Bone marrow smear; image size 250×250.
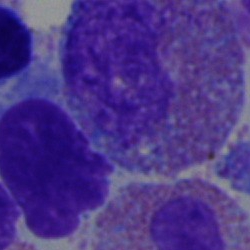 Q: What cell is this?
A: Eosinophilic granulocyte.